Field centered on one cell. Bone marrow smear.
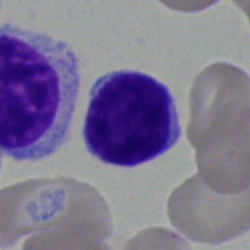Impression — lymphocyte.